Cropped around one cell. Bone marrow smear:
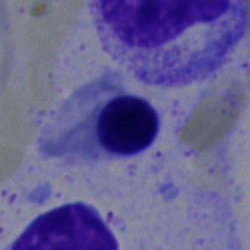

A nucleated red blood cell.